Bone marrow aspirate smear — 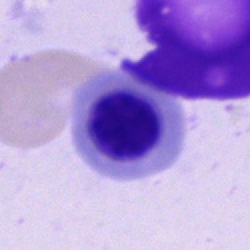
Q: Which cell type is shown here?
A: Normoblast.